Bone marrow smear — 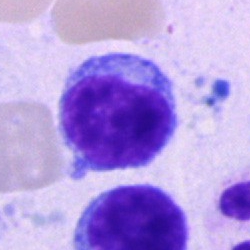

Specimen: bone marrow smear.
Classification: lymphocyte.
Lineage: lymphoid.